Bone marrow smear; May-Grünwald-Giemsa stain: 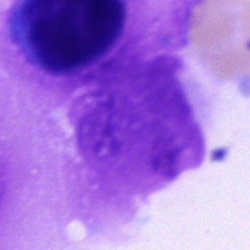
Impression → artefact.